Bone marrow smear:
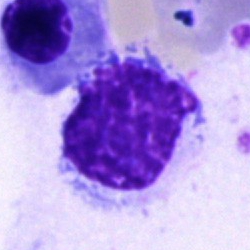
Morphological class = artefact.